Bone marrow smear
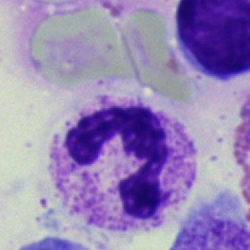Cell: polymorphonuclear neutrophil.